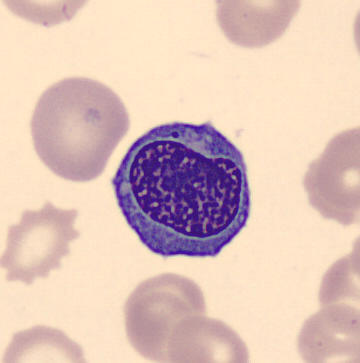

Image: Peripheral blood film.
Q: What cell is this?
A: It is a normoblast.